Bone marrow aspirate smear
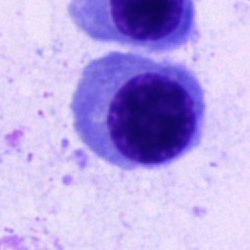Cell type: normoblast.